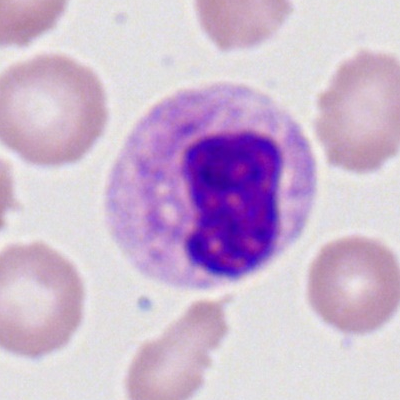Classification: polymorphonuclear neutrophil.